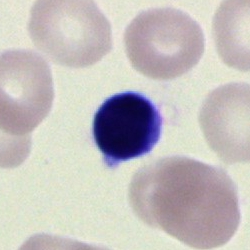 Q: What cell is this?
A: A lymphocyte.